Peripheral blood film — 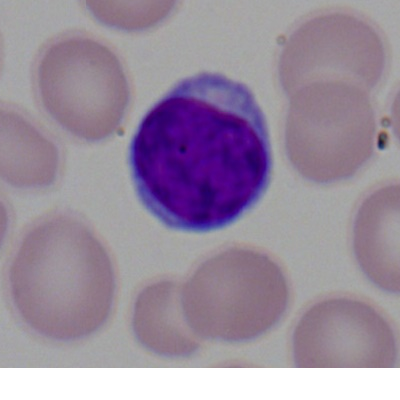Q: Identify the cell.
A: It is a typical lymphocyte.